Romanowsky-stained · peripheral blood smear.
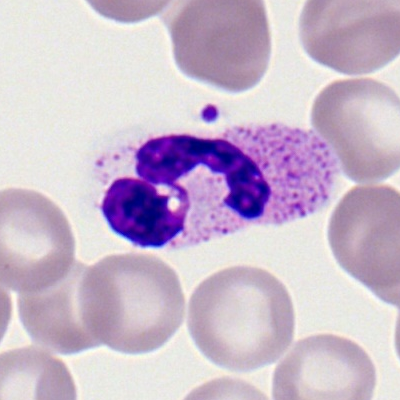 This is a polymorphonuclear neutrophil.